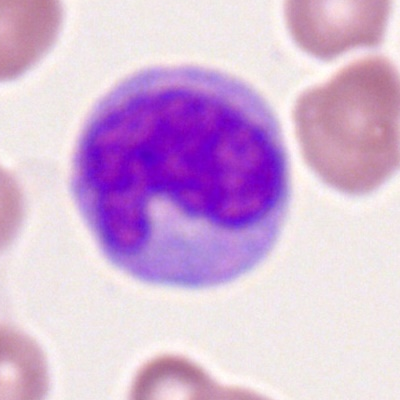
Cell at the center identified as a monocyte.